Bone marrow smear:
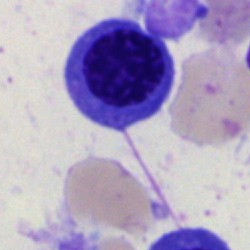

Classification — nucleated red cell.